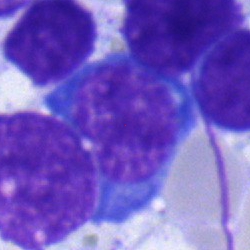
Bone marrow smear showing an erythroblast.